100× oil immersion, 14.14 px/µm. Peripheral blood smear. Field centered on one cell
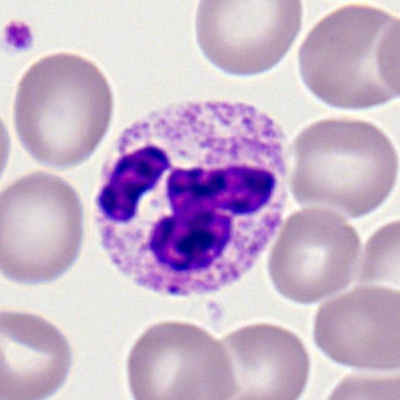
Cell type: polymorphonuclear neutrophil.